Pappenheim-stained. Bone marrow aspirate smear: 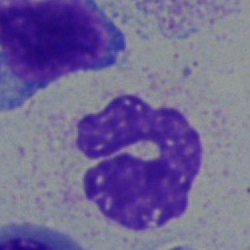

Cell type = segmented neutrophil.